Bone marrow aspirate smear · cropped around one cell:
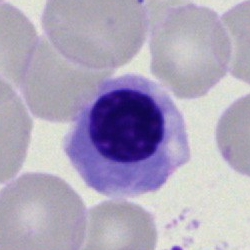Nucleated red cell.